Bone marrow smear; MGG-stained:
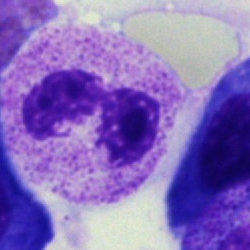Showing a polymorphonuclear neutrophil.